Bone marrow smear — 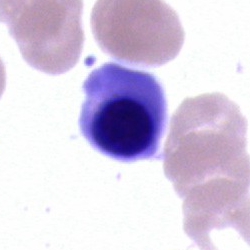

Q: Which cell type is shown here?
A: A nucleated red cell.